Bone marrow smear; May-Grünwald-Giemsa stain:
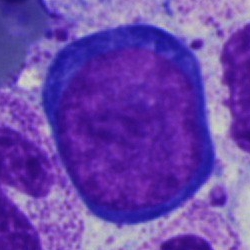

Cell type — proerythroblast.